Bone marrow smear
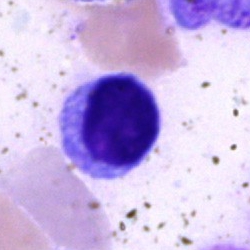Specimen: bone marrow aspirate smear.
Cell: lymphocyte.